Bone marrow aspirate smear · brightfield microscopy, 40× oil immersion · May-Grünwald-Giemsa/Pappenheim stain — 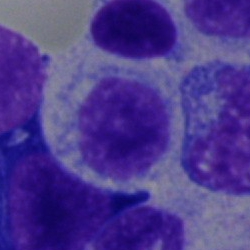 Q: What is the morphological classification of this cell?
A: It is a lymphocyte.